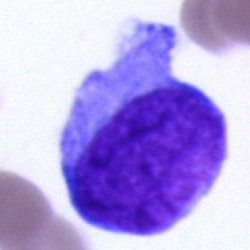
Q: What is the morphological classification of this cell?
A: Blast cell.